Bone marrow aspirate smear. 250 by 250 pixels: 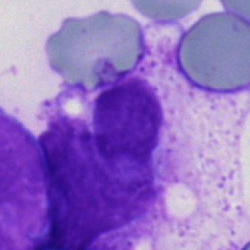
Cell: artefact.